Bone marrow smear · 40× oil immersion — 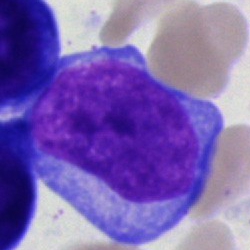 Morphology consistent with a blast.